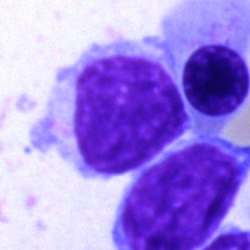

Q: Identify the cell.
A: It is a lymphocyte.